100× oil immersion · peripheral blood smear · Romanowsky-stained.
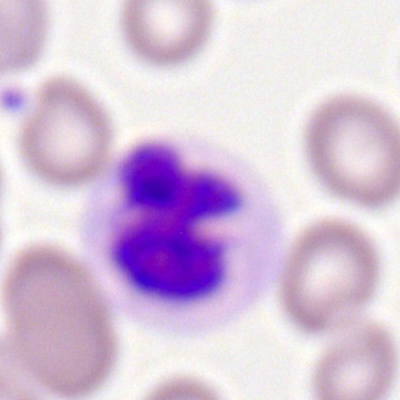
Cell — polymorphonuclear neutrophil.